Bone marrow aspirate smear
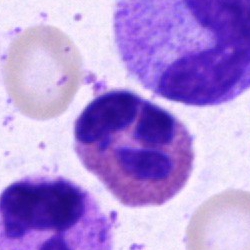 Specimen: bone marrow aspirate smear.
Cell type: eosinophil.
Lineage: myeloid.